250×250 px · bone marrow smear
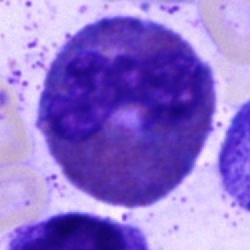The morphological class is eosinophilic granulocyte.